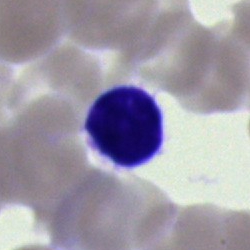
Bone marrow aspirate smear, cell at the center — lymphocyte.